Single-cell crop. Brightfield microscopy, 40× oil immersion. Bone marrow smear.
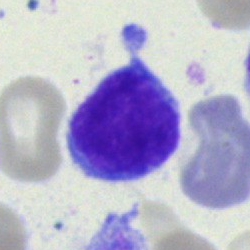

The classification is lymphocyte.